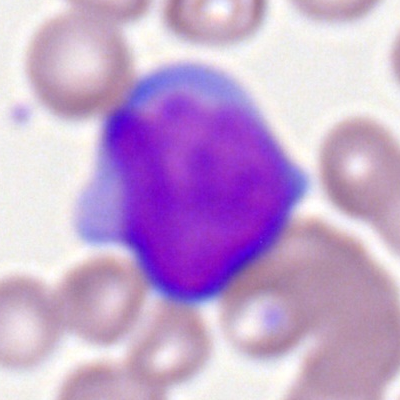

Q: What type of cell is this?
A: Myeloid blast.